Bone marrow aspirate smear
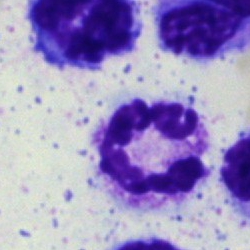 The morphological class is segmented neutrophil.